Bone marrow aspirate smear; image size 250×250; 40× oil immersion:
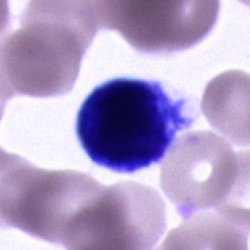

Morphology consistent with an unidentifiable cell.